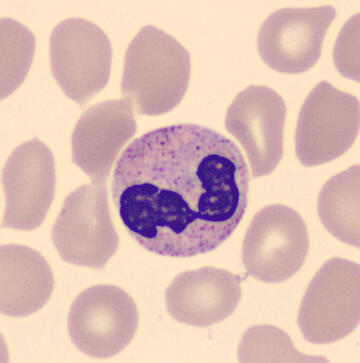
Image: Cropped around one cell · peripheral blood smear · image size 360×363.

Q: Which cell type is shown here?
A: It is a polymorphonuclear neutrophil.